Bone marrow smear · 40× objective, oil immersion: 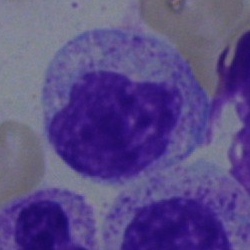Cell — myelocyte.